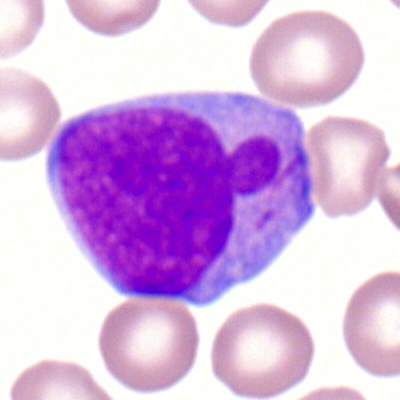Classification — myeloblast.